Bone marrow aspirate smear — 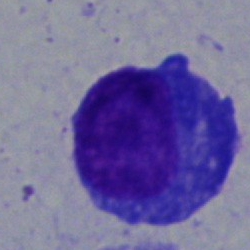 Morphology → plasma cell.